Field centered on one cell. Bone marrow aspirate smear — 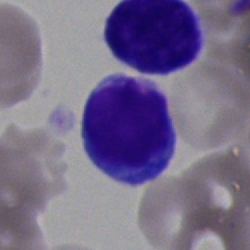 Cell at the center identified as a lymphocyte.